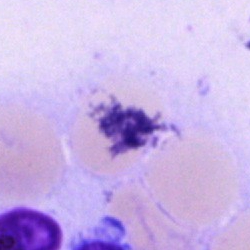Morphology consistent with an artefact.